Bone marrow smear: 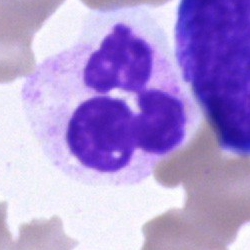Showing a neutrophil (segmented).